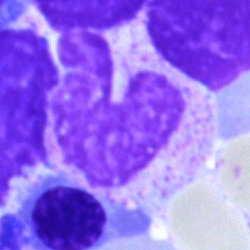 Classification: artefact.